Field centered on one cell; bone marrow aspirate smear.
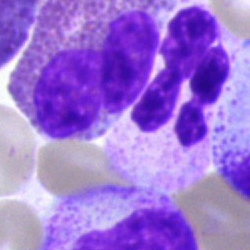Showing an eosinophil.